Bone marrow smear.
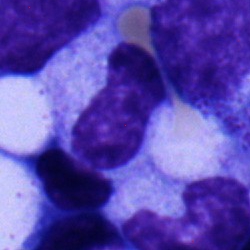
Metamyelocyte.